Pappenheim-stained; bone marrow aspirate smear.
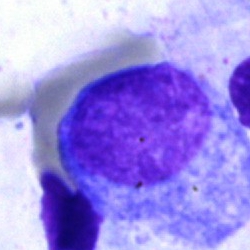 Morphology — progranulocyte.